Bone marrow smear; brightfield, 40× oil-immersion objective; May-Grünwald-Giemsa stain — 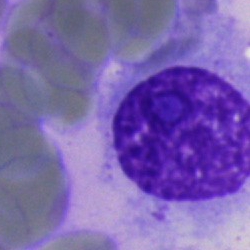

Showing an artifact.